250×250 px; May-Grünwald-Giemsa/Pappenheim stain; bone marrow smear — 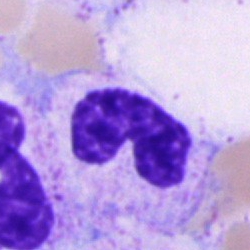

Cell at the center identified as a band-form neutrophil.